Bone marrow smear
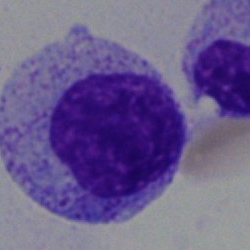

This is a myelocyte.